Peripheral blood film: 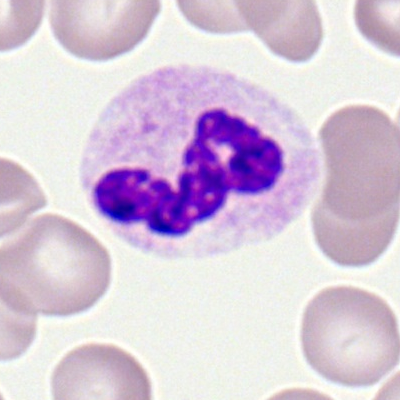 Cell = polymorphonuclear neutrophil.